Bone marrow aspirate smear: 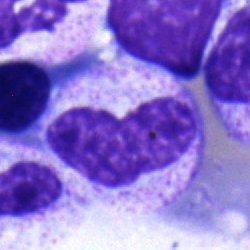 Specimen: bone marrow smear.
Cell type: neutrophil (band).
Lineage: myeloid.